Bone marrow aspirate smear: 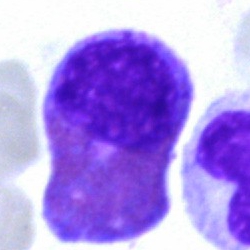
The morphological class is eosinophil.